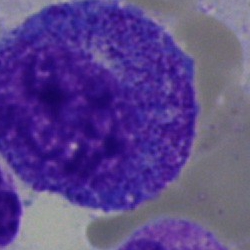

Promyelocyte.